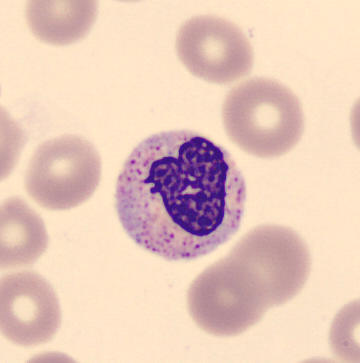

Image: Image size 360×363. Specimen: peripheral blood smear.
Morphological class: stab cell.
Lineage: myeloid.